Bone marrow aspirate smear:
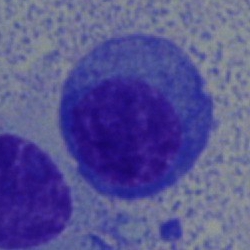
The cell shown is a plasmacyte.